Bone marrow smear; 250×250 px; single-cell crop — 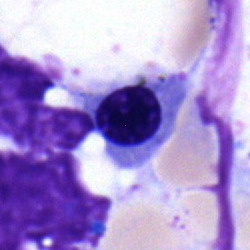 An erythroblast.